Bone marrow aspirate smear:
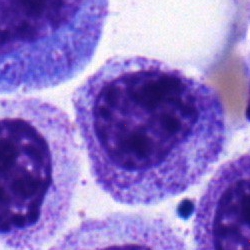

Q: What is shown here?
A: Myelocyte.